Bone marrow smear. 40× objective, oil immersion. 250×250:
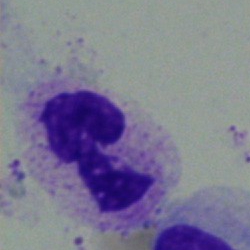

Polymorphonuclear neutrophil.